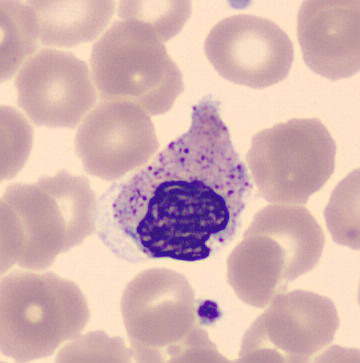Cell at the center identified as a metamyelocyte. Peripheral blood film. 360×363 px.